Bone marrow smear.
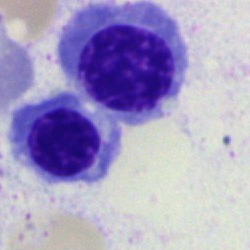A nucleated red cell.